Cell of interest centered in the field · 250×250 px · bone marrow aspirate smear — 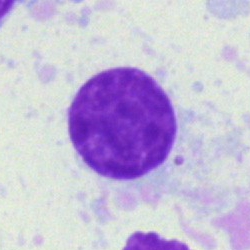A lymphocyte.